Brightfield microscopy, 40× oil immersion · bone marrow smear · MGG-stained:
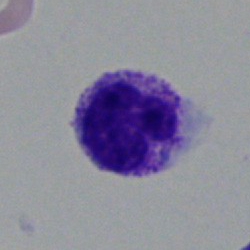Cell — segmented neutrophil.